Peripheral blood smear.
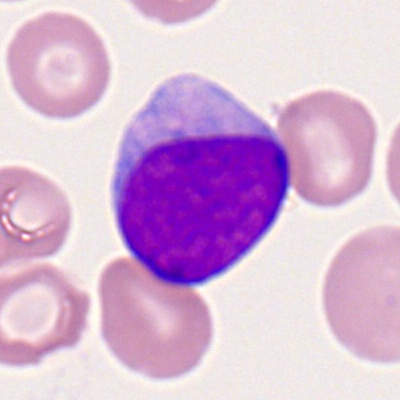Showing a myeloblast.